Bone marrow smear
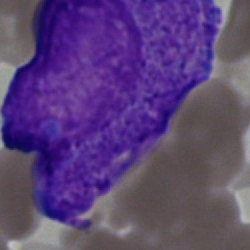
Impression — blast.